Bone marrow aspirate smear. 40× objective, oil immersion
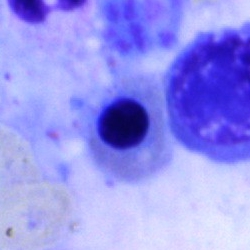Classification — nucleated red cell.